Bone marrow smear · single-cell crop: 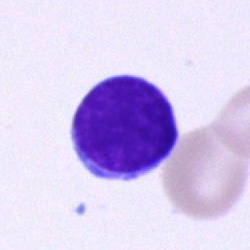Q: Which cell type is shown here?
A: Lymphocyte.